Bone marrow aspirate smear — 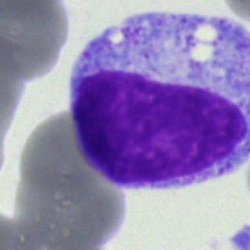 Morphology consistent with a myelocyte.